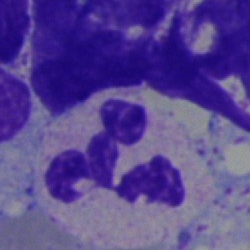

Specimen: bone marrow aspirate smear.
Cell: polymorphonuclear neutrophil.
Lineage: myeloid.